Bone marrow aspirate smear. May-Grünwald-Giemsa/Pappenheim stain:
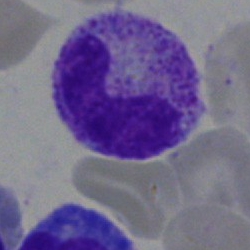

Q: Which cell type is shown here?
A: A neutrophil (band).